Peripheral blood film; 400 by 400 pixels; M8 digital microscope (Precipoint), 100× oil immersion:
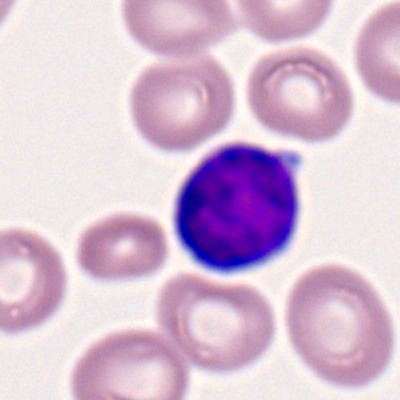

Morphology consistent with a typical lymphocyte.